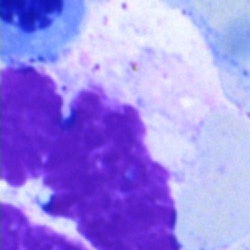 Q: What is shown here?
A: This is an artefact.